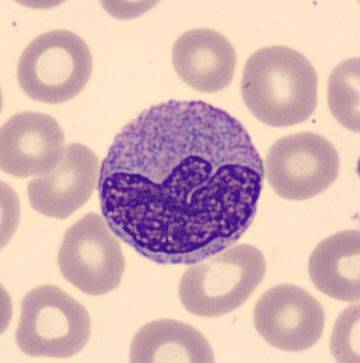 Peripheral blood smear showing a monocyte.